Bone marrow smear.
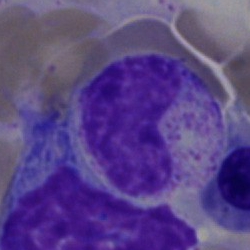 The morphological class is neutrophil (band).